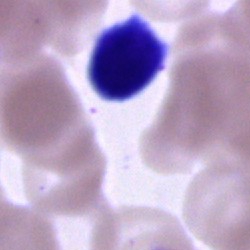

Cell type — unidentifiable cell.